Bone marrow smear
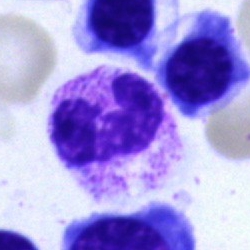
Morphology consistent with a band neutrophil.